Peripheral blood smear. Romanowsky stain. Field centered on one cell — 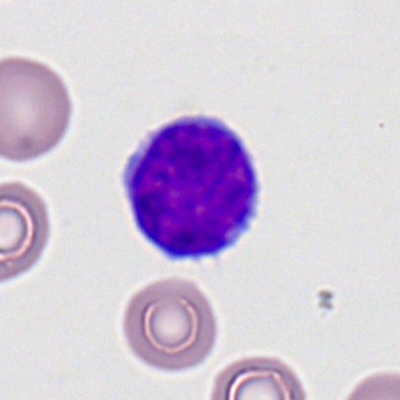 A typical lymphocyte.